Bone marrow aspirate smear: 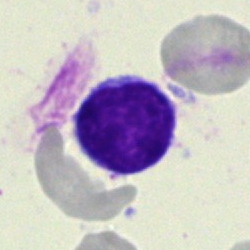
Morphology — lymphocyte.